Bone marrow aspirate smear
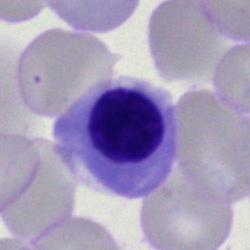Morphology — nucleated red blood cell.